Bone marrow smear. Pappenheim-stained:
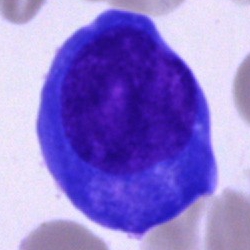

Impression — plasmacyte.